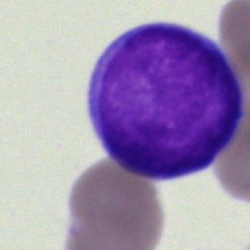
Impression → blast.